Bone marrow smear — 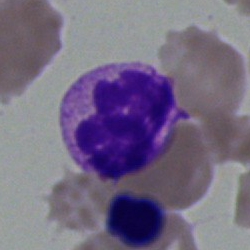Morphology consistent with a segmented neutrophil.